Peripheral blood smear · Romanowsky stain: 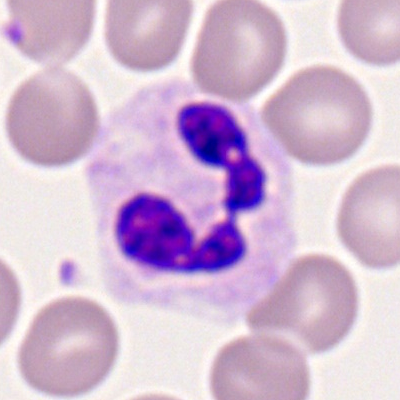
Q: Which cell type is shown here?
A: It is a segmented neutrophil.